Bone marrow smear · image size 250×250:
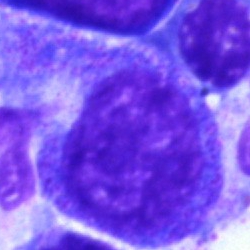 Specimen: bone marrow aspirate smear.
Cell: promyelocyte.